40× oil immersion; Pappenheim-stained; bone marrow aspirate smear:
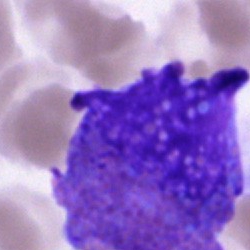Cell = eosinophilic granulocyte.